250×250; bone marrow aspirate smear.
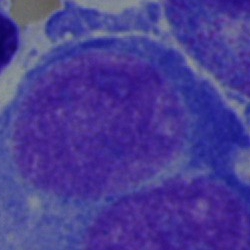 Cell at the center identified as a pronormoblast.